Bone marrow smear:
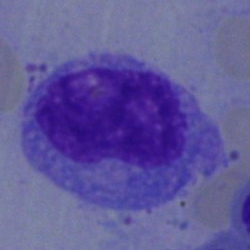 Q: What type of cell is this?
A: It is a myelocyte.